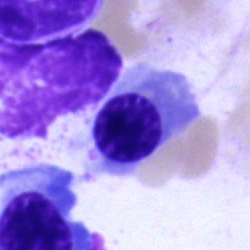
{"cell_type": "nucleated red blood cell", "lineage": "erythroid"}